Peripheral blood film.
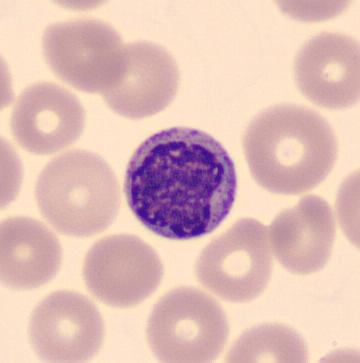Cell — myelocyte.